Bone marrow smear — 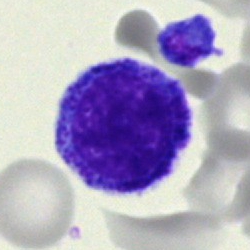
Classification: promyelocyte.